Peripheral blood film.
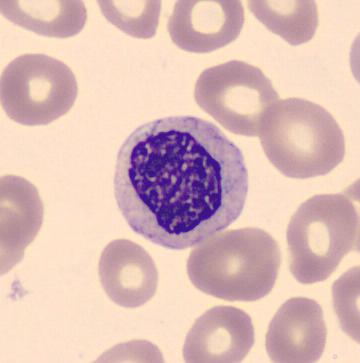
{"cell_type": "metamyelocyte", "lineage": "myeloid"}